Bone marrow aspirate smear. Pappenheim-stained. Single-cell crop.
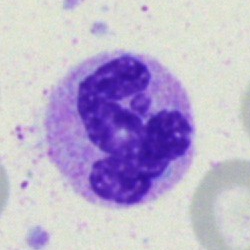The cell is neutrophil (segmented).